40× objective, oil immersion; bone marrow aspirate smear:
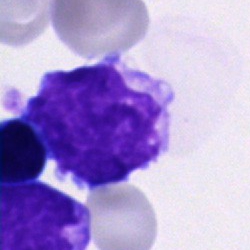Q: What is the morphological classification of this cell?
A: This is a blast.